Bone marrow smear — 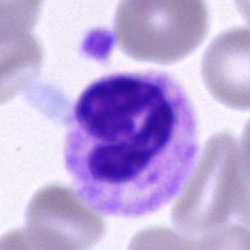
Morphological class: segmented neutrophil.